Bone marrow smear: 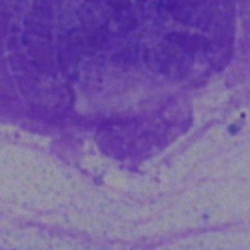 Cell type — artefact.